Bone marrow smear
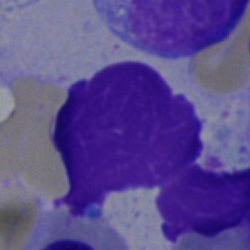 Cell at the center identified as an artefact.